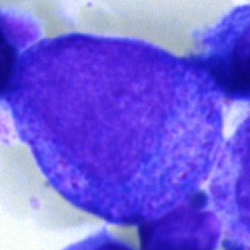 Cell: promyelocyte.